250×250 · bone marrow smear · field centered on one cell.
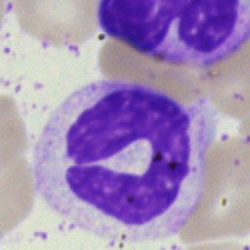 Morphology consistent with a stab cell.